Brightfield, 40× oil-immersion objective; bone marrow aspirate smear; cell of interest centered in the field — 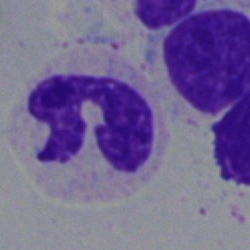 Polymorphonuclear neutrophil.